Field centered on one cell. May-Grünwald-Giemsa/Pappenheim stain. Bone marrow smear:
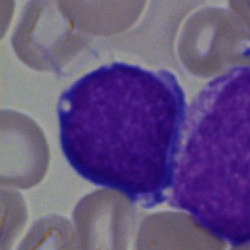Q: Which cell type is shown here?
A: A blast.